Bone marrow aspirate smear.
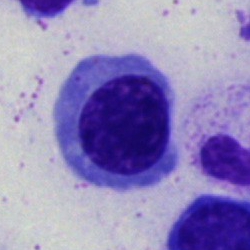

Morphology → nucleated red blood cell.